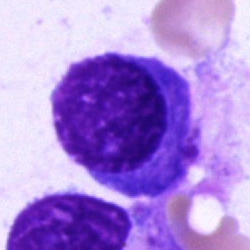Q: What cell is this?
A: Plasma cell.